Single-cell crop; bone marrow smear — 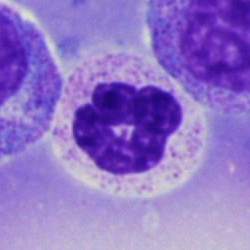{"cell_type": "polymorphonuclear neutrophil", "lineage": "myeloid"}